M8 digital microscope (Precipoint), 100× oil immersion. Peripheral blood film
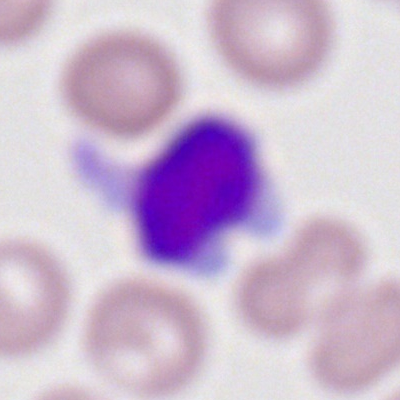 Q: What is shown here?
A: It is a typical lymphocyte.